Bone marrow smear; single-cell crop; May-Grünwald-Giemsa/Pappenheim stain
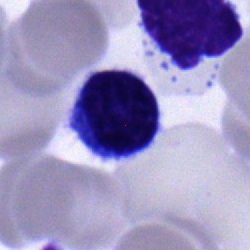Specimen: bone marrow aspirate smear.
Cell: lymphocyte.